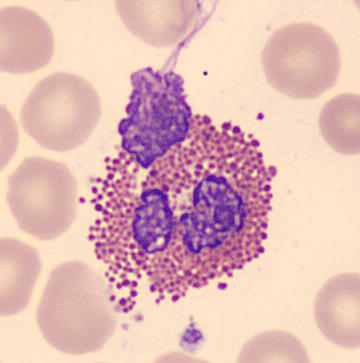Acquisition: Peripheral blood smear. This is an eosinophilic granulocyte.